Bone marrow smear
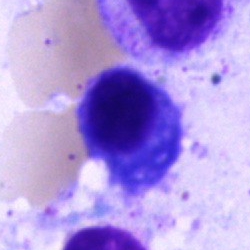 Showing a plasma cell.